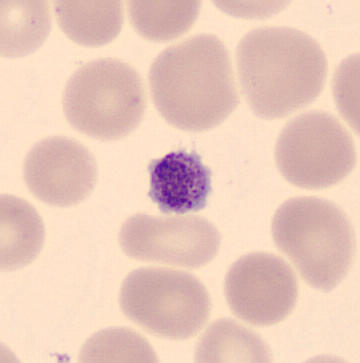 Showing a platelet.

Peripheral blood film.